Image size 250×250. Bone marrow smear:
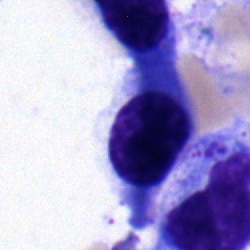 Q: What is shown here?
A: It is a normoblast.